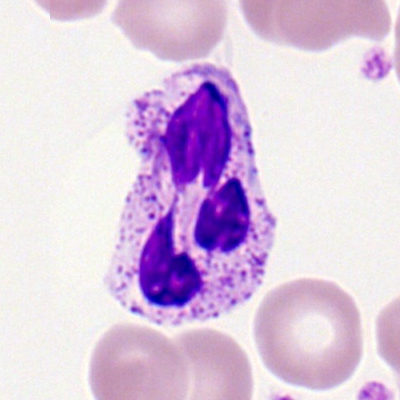 Cell type: neutrophil (segmented).